MGG-stained; bone marrow aspirate smear; 40× objective, oil immersion
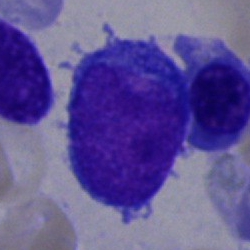
Cell type: blast cell.